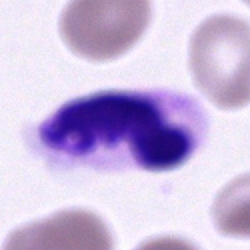Bone marrow aspirate smear, cell at the center — neutrophil (segmented).